Brightfield, 40× oil-immersion objective. Bone marrow smear. May-Grünwald-Giemsa/Pappenheim stain
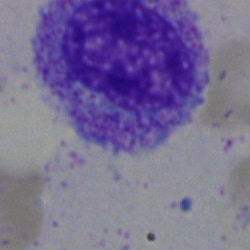
Showing a myelocyte.